Bone marrow aspirate smear: 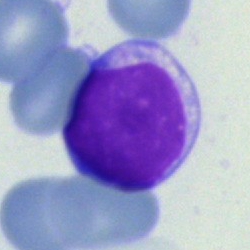

Specimen: bone marrow aspirate smear.
Classification: lymphocyte.